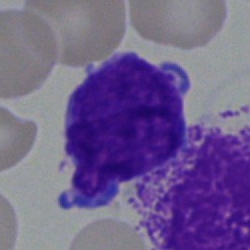Morphology — blast.